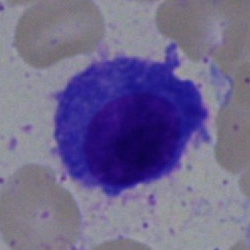
Cell type: plasmacyte.